Cropped around one cell; bone marrow smear: 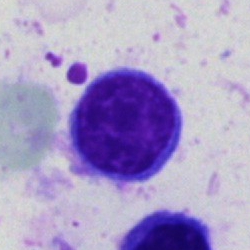

This is a lymphocyte.